Bone marrow aspirate smear — 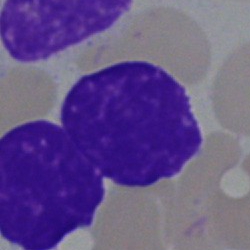
The cell type is artifact.